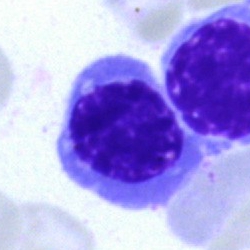

Single-cell crop from a bone marrow smear: nucleated red cell.